Bone marrow smear: 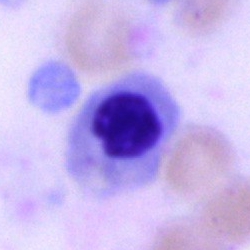
Nucleated red cell.